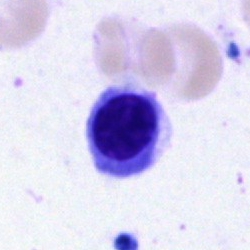

Specimen: bone marrow smear.
Classification: erythroblast.
Lineage: erythroid.